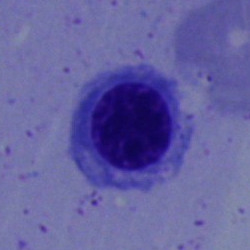Cell: erythroblast.